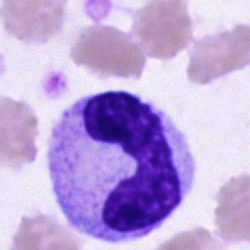
Stab cell.